400×400; Romanowsky-stained; peripheral blood film
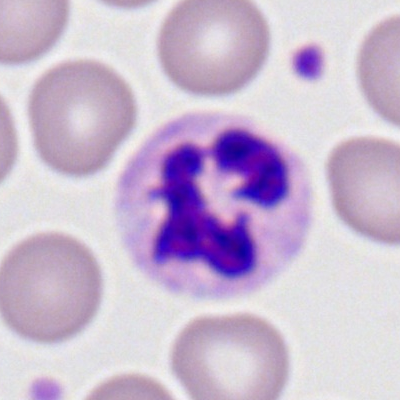

Q: What type of cell is this?
A: A segmented neutrophil.